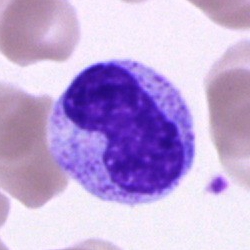{"cell_type": "metamyelocyte"}